Bone marrow smear.
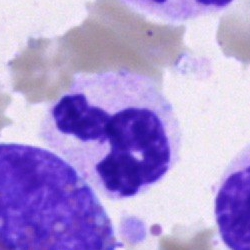Morphology — segmented neutrophil.